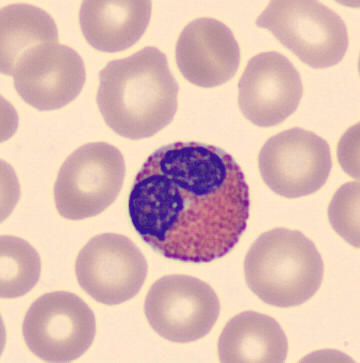Specimen: peripheral blood smear.
Morphological class: eosinophil.
Lineage: myeloid.